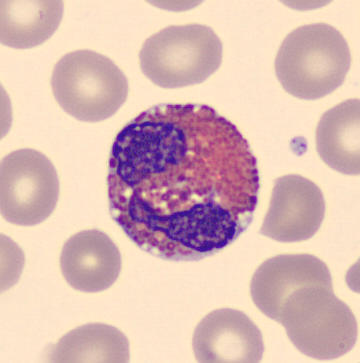

Morphology → eosinophilic granulocyte.